Bone marrow aspirate smear. Single-cell crop:
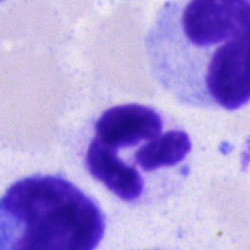

Cell type — polymorphonuclear neutrophil.